Bone marrow aspirate smear · image size 250×250 · cropped around one cell:
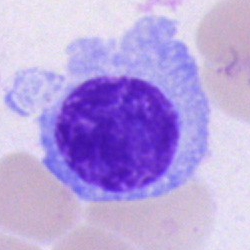
Q: What is shown here?
A: A plasmacyte.